Bone marrow aspirate smear.
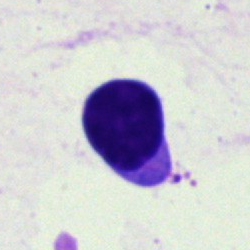 Lymphocyte.